Bone marrow aspirate smear:
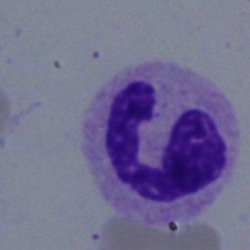 Cell = polymorphonuclear neutrophil.